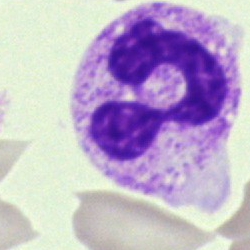

Neutrophil (segmented).